Cropped around one cell. Brightfield microscopy, 40× oil immersion. Bone marrow smear.
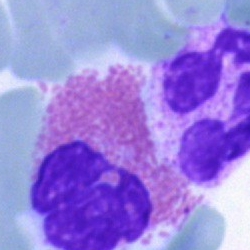 The cell type is eosinophilic granulocyte.